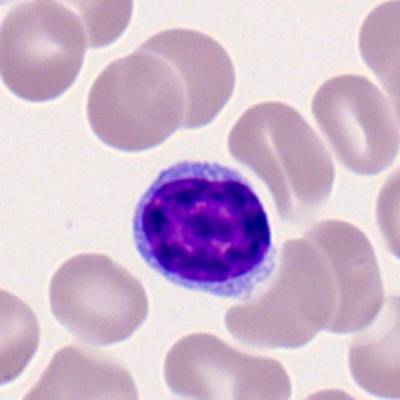
This is a typical lymphocyte.